Bone marrow smear. 40× objective, oil immersion.
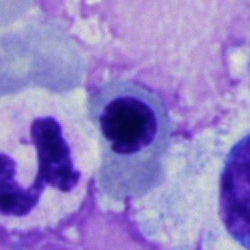

Q: What cell is this?
A: Nucleated red blood cell.